Bone marrow aspirate smear — 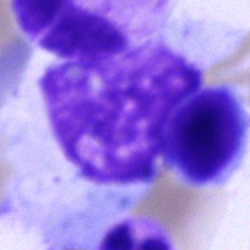Impression — artifact.